Bone marrow smear · brightfield microscopy, 40× oil immersion · single-cell crop
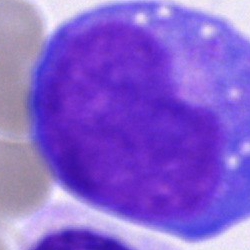 Q: What cell is this?
A: A blast.